Bone marrow aspirate smear: 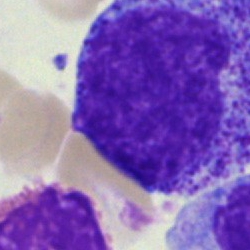Cell type — progranulocyte.